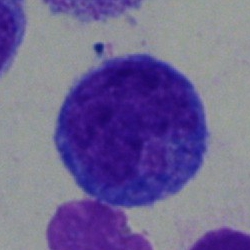 Bone marrow aspirate smear, cell at the center — blast.